Bone marrow aspirate smear
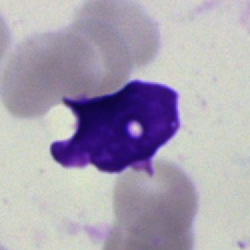

This is an artifact.